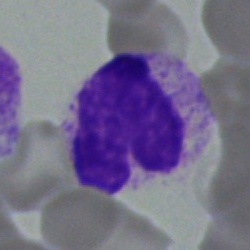

Classification = stab cell.